250 by 250 pixels; bone marrow smear:
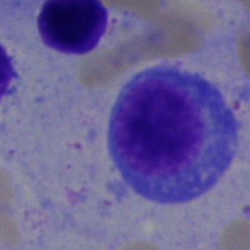{"cell_type": "normoblast"}